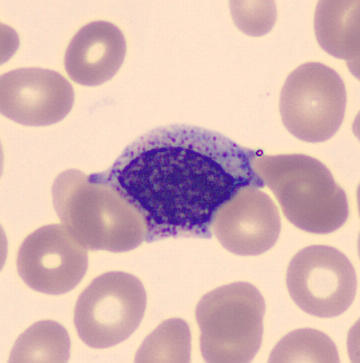Q: What is shown here?
A: A myelocyte.